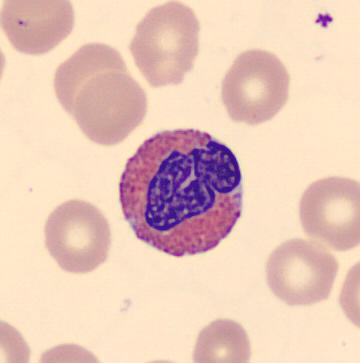

Cell at the center identified as an eosinophilic granulocyte. Preparation: Peripheral blood smear.